Bone marrow smear:
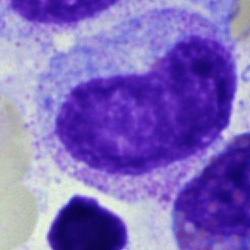 Cell type — progranulocyte.